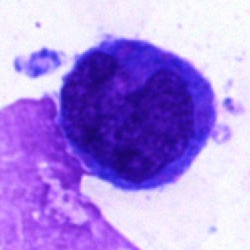 Morphology — blast cell.